250×250 px. Bone marrow aspirate smear
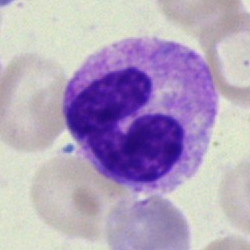
Q: Identify the cell.
A: A neutrophil (segmented).